Bone marrow smear · image size 250×250.
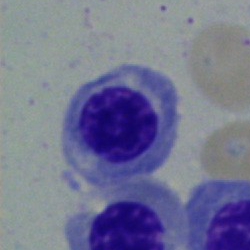
Impression — nucleated red cell.